250×250. Bone marrow smear:
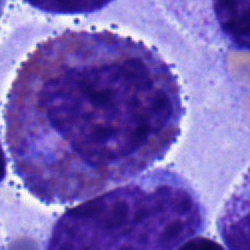 Morphology — eosinophil.